Peripheral blood film — 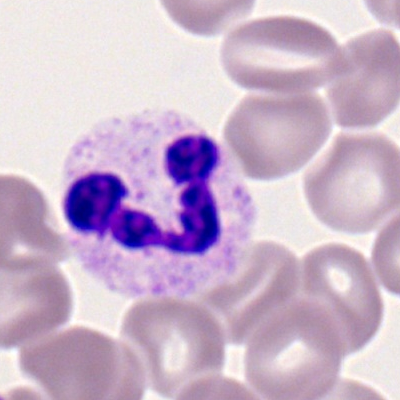

Specimen: peripheral blood film.
Cell: polymorphonuclear neutrophil.
Lineage: myeloid.